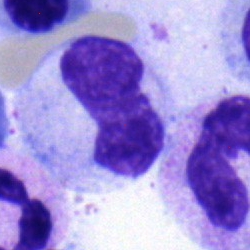
Morphology → metamyelocyte.